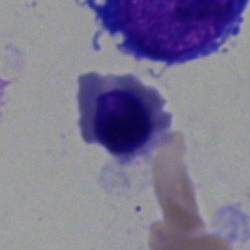
The cell shown is an erythroblast.